Bone marrow smear
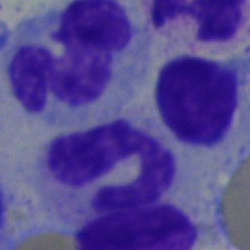 {"cell_type": "segmented neutrophil", "lineage": "myeloid"}